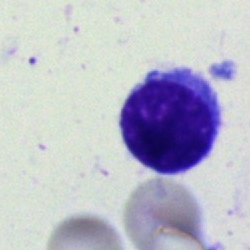
This is a lymphocyte.